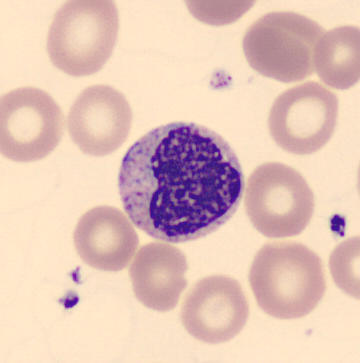

Q: What cell is this?
A: Metamyelocyte.